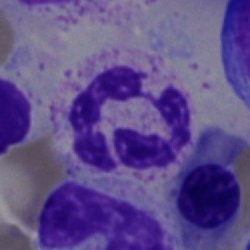

Specimen: bone marrow aspirate smear.
Morphological class: neutrophil (segmented).